May-Grünwald-Giemsa/Pappenheim stain. Bone marrow smear:
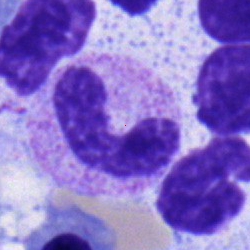

Classification: neutrophil (band).